Bone marrow aspirate smear
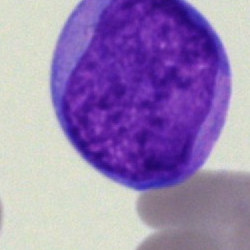 Cell type — blast.